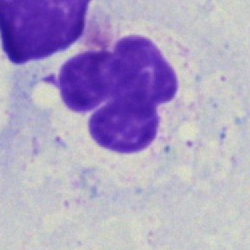

{"cell_type": "artifact"}